Bone marrow smear:
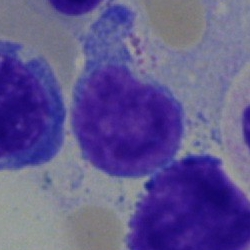The cell shown is a lymphocyte.